Bone marrow smear:
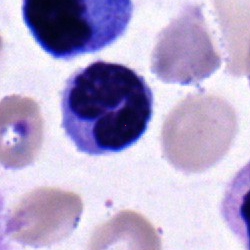{"cell_type": "neutrophil (band)", "lineage": "myeloid"}